250×250. MGG-stained. Bone marrow smear: 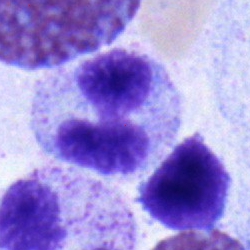 This is a polymorphonuclear neutrophil.